Bone marrow aspirate smear — 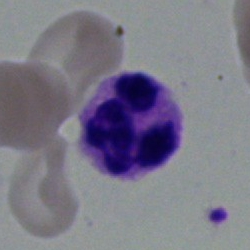 {"cell_type": "neutrophil (segmented)", "lineage": "myeloid"}